Bone marrow aspirate smear
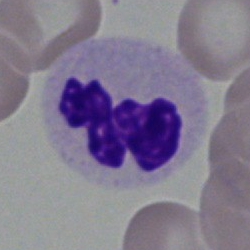

The cell is polymorphonuclear neutrophil.